Bone marrow smear · cropped around one cell.
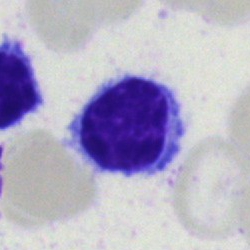

Specimen: bone marrow smear.
Cell type: lymphocyte.
Lineage: lymphoid.